Bone marrow smear; 40× objective, oil immersion; May-Grünwald-Giemsa/Pappenheim stain
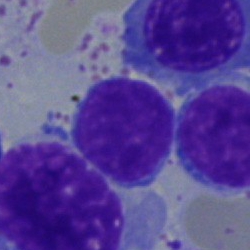
Showing a lymphocyte.